Bone marrow smear.
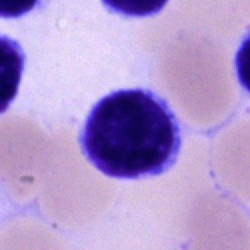
Q: What cell is this?
A: This is a lymphocyte.